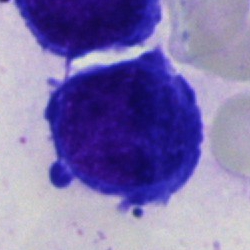
Showing a pronormoblast.